Bone marrow aspirate smear · Pappenheim-stained: 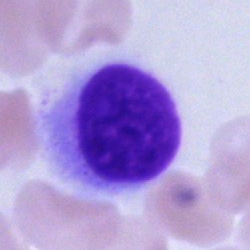 The morphological class is artifact.